Peripheral blood film:
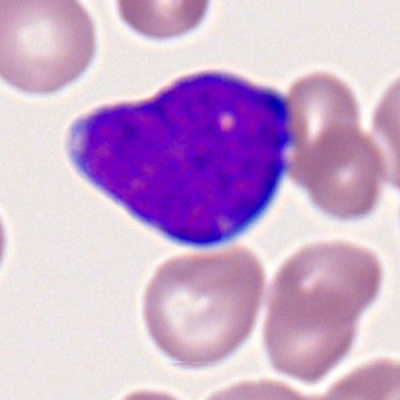Specimen: peripheral blood film.
Cell: myeloid blast.
Lineage: myeloid.